Brightfield, 40× oil-immersion objective · bone marrow aspirate smear: 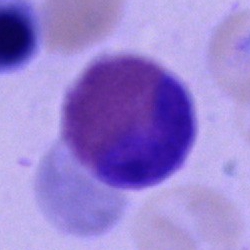 The cell type is eosinophil.